Bone marrow aspirate smear:
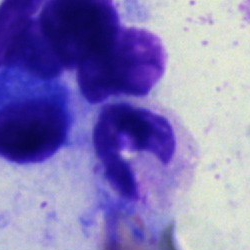 Cell type: neutrophil (segmented).